Peripheral blood smear. 100× oil immersion, 14.14 px/µm.
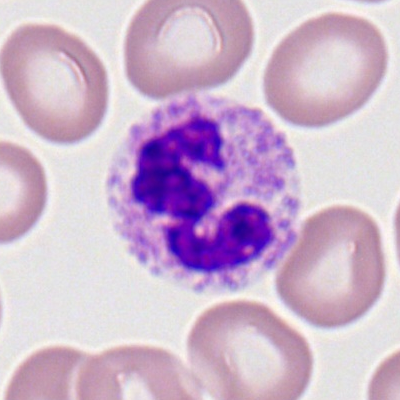

{"cell_type": "neutrophil (segmented)"}